Bone marrow aspirate smear · 250×250 px
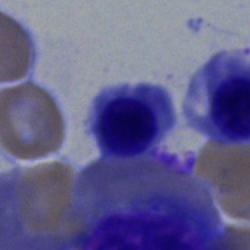
{"cell_type": "nucleated red blood cell", "lineage": "erythroid"}